Bone marrow aspirate smear.
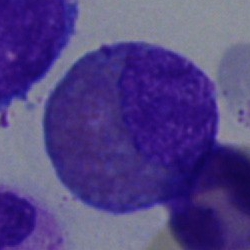Q: What is shown here?
A: An eosinophil.